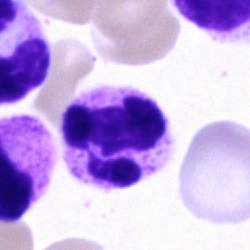

Q: Identify the cell.
A: This is a segmented neutrophil.